Bone marrow aspirate smear. Image size 250×250. Cropped around one cell: 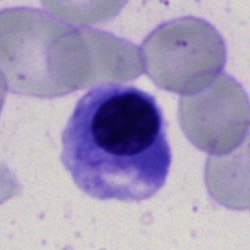

An erythroblast.